Bone marrow aspirate smear:
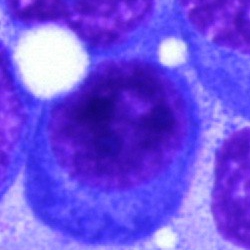{"cell_type": "plasma cell", "lineage": "lymphoid"}